Bone marrow aspirate smear — 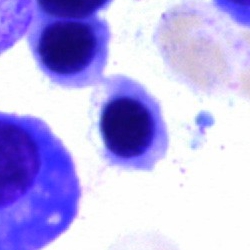

Morphological class = erythroblast.